Field centered on one cell. Bone marrow aspirate smear — 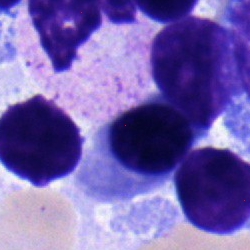
An erythroblast.